Cell of interest centered in the field · bone marrow smear: 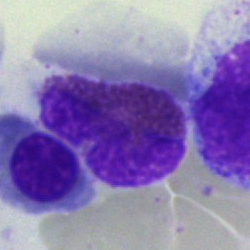 This is an eosinophilic granulocyte.